Bone marrow aspirate smear — 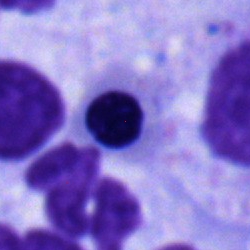 A nucleated red blood cell.